Brightfield, 40× oil-immersion objective; bone marrow smear — 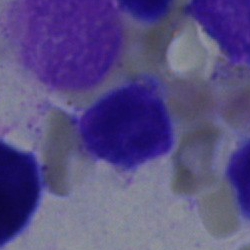 Lymphocyte.